Pappenheim-stained. Bone marrow aspirate smear.
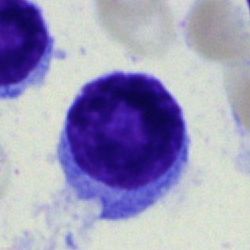 Cell type: lymphocyte.